Bone marrow smear. Field centered on one cell.
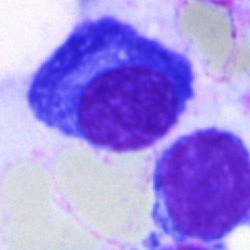

Q: Which cell type is shown here?
A: Plasmacyte.